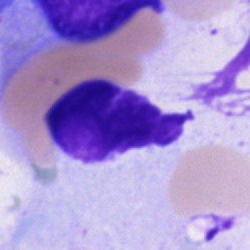 Specimen: bone marrow smear.
Cell: artefact.